Bone marrow smear; field centered on one cell — 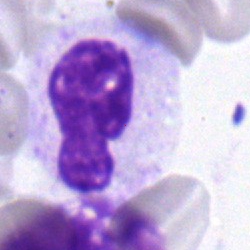Stab cell.